Bone marrow aspirate smear — 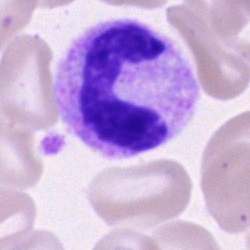 Q: What is the morphological classification of this cell?
A: This is a neutrophil (band).